Bone marrow smear: 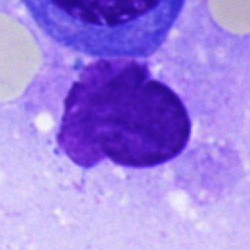

Cell type — artefact.